40× objective, oil immersion · May-Grünwald-Giemsa/Pappenheim stain · bone marrow aspirate smear — 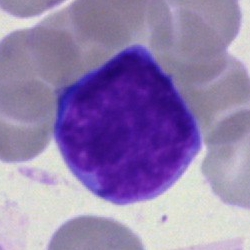

Specimen: bone marrow aspirate smear.
Morphological class: lymphocyte.